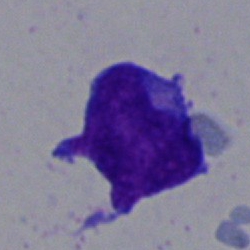Impression → lymphocyte.